Bone marrow aspirate smear; 250 by 250 pixels: 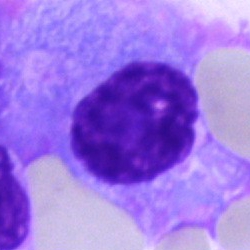 A plasmacyte.